Image size 400×400; peripheral blood smear — 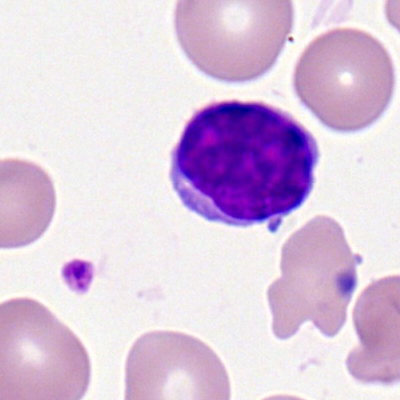
Morphology — lymphocyte.